Bone marrow smear — 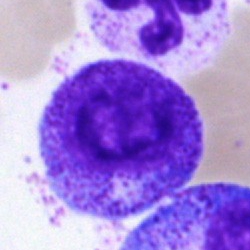 {"cell_type": "myelocyte", "lineage": "myeloid"}